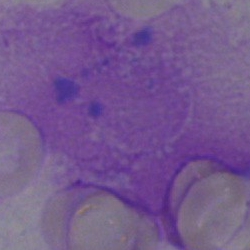 Bone marrow aspirate smear, cell at the center — artefact.